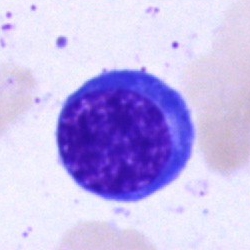

Q: What is the morphological classification of this cell?
A: A nucleated red cell.